Bone marrow aspirate smear — 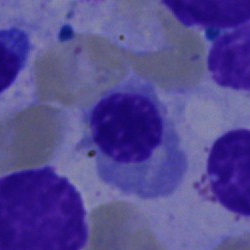

Specimen: bone marrow aspirate smear.
Cell: nucleated red cell.
Lineage: erythroid.